Bone marrow aspirate smear.
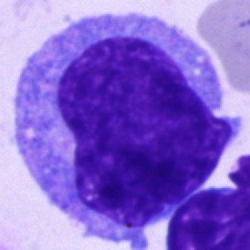 Morphology — progranulocyte.